Bone marrow smear.
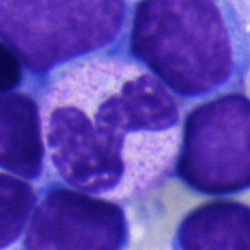 A polymorphonuclear neutrophil.